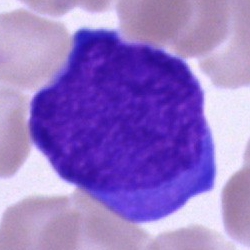
Q: What type of cell is this?
A: It is a blast.